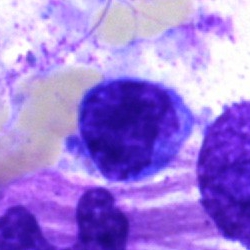 {"cell_type": "lymphocyte"}